Bone marrow smear:
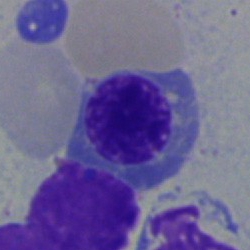

The classification is erythroblast.